Bone marrow smear:
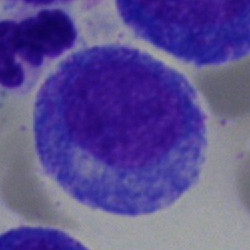 Q: What type of cell is this?
A: Promyelocyte.